Peripheral blood smear
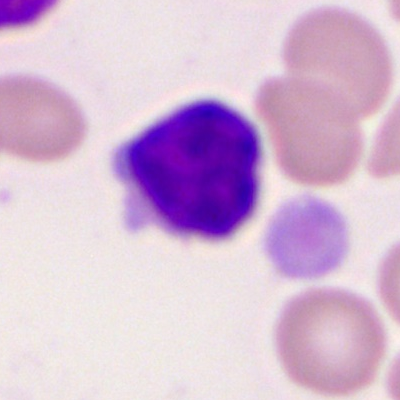Specimen: peripheral blood smear.
Cell: lymphocyte.
Lineage: lymphoid.